Bone marrow aspirate smear; Pappenheim-stained; 250 by 250 pixels: 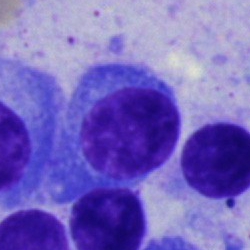Morphological class — plasmacyte.